Bone marrow smear — 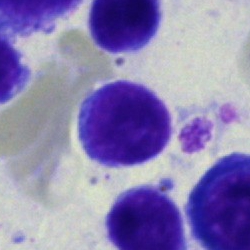Classification = lymphocyte.